Bone marrow aspirate smear; field centered on one cell
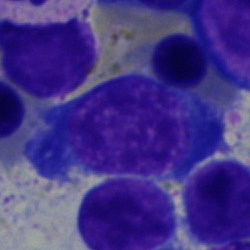 Q: What type of cell is this?
A: It is a pronormoblast.